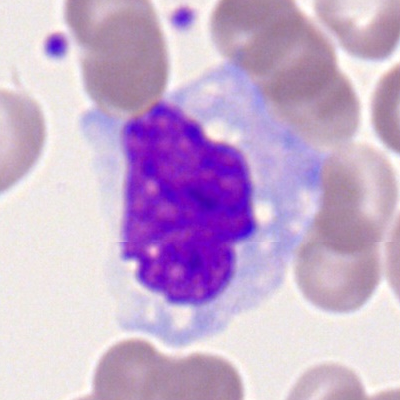 Impression — monocyte.